Bone marrow smear · May-Grünwald-Giemsa/Pappenheim stain · single-cell crop.
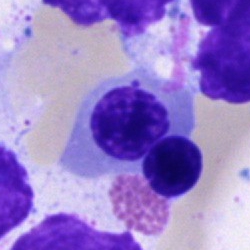

Cell = nucleated red blood cell.